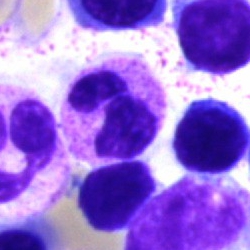 Q: Which cell type is shown here?
A: A segmented neutrophil.